Bone marrow smear:
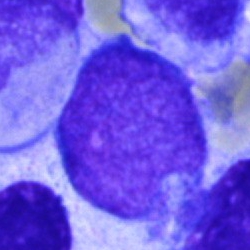

Cell = blast.